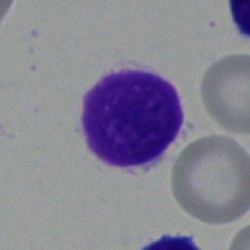Q: What type of cell is this?
A: A lymphocyte.